Bone marrow smear: 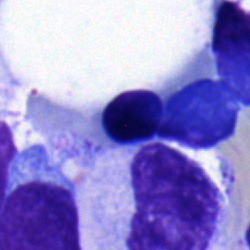Specimen: bone marrow aspirate smear.
Classification: nucleated red cell.
Lineage: erythroid.